Bone marrow aspirate smear: 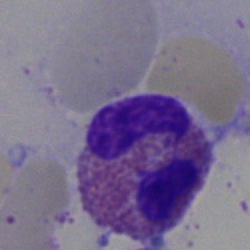Q: Which cell type is shown here?
A: Eosinophil.